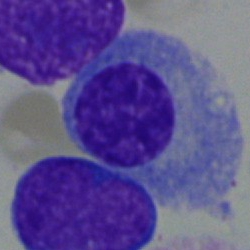 Morphological class = plasma cell.